Bone marrow smear
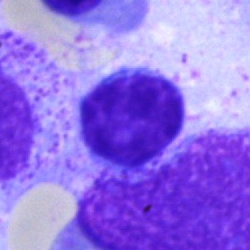Q: Identify the cell.
A: It is a lymphocyte.